Bone marrow aspirate smear — 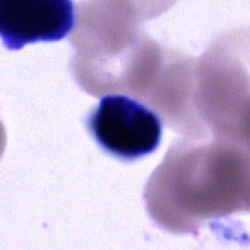 Morphology — unidentifiable cell.